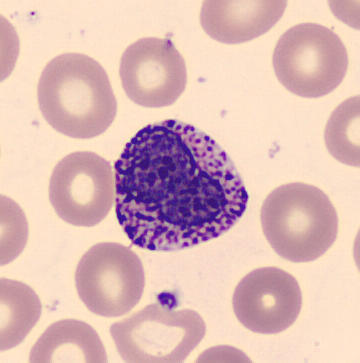
Morphology consistent with a basophilic granulocyte. Field centered on one cell. Peripheral blood smear.